250 by 250 pixels · brightfield microscopy, 40× oil immersion · bone marrow smear: 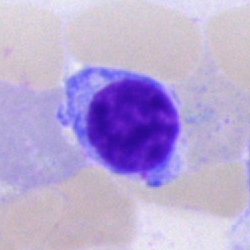 Q: Identify the cell.
A: It is a lymphocyte.